Brightfield microscopy, 40× oil immersion. 250 by 250 pixels. Bone marrow smear.
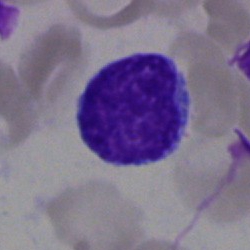

Q: What is the morphological classification of this cell?
A: A lymphocyte.